Bone marrow aspirate smear — 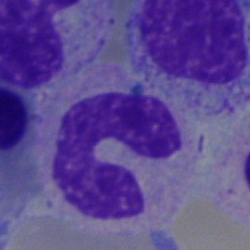
Morphological class: neutrophil (band).